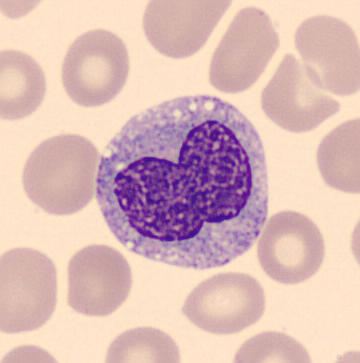 The cell is monocyte.
Image: Peripheral blood film · 360×363 px.